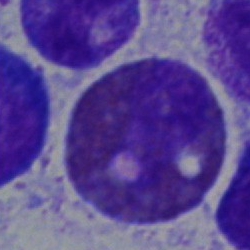

Showing an eosinophil.